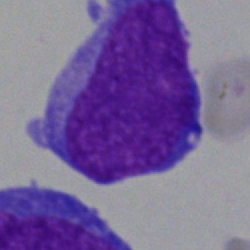 Showing a blast.